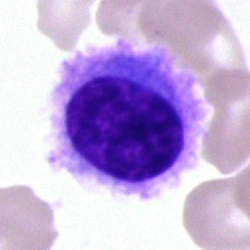
Cell type: hairy cell.